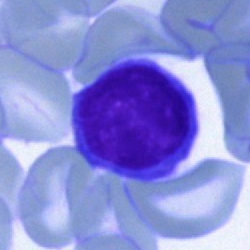Q: What is shown here?
A: It is a lymphocyte.